Bone marrow aspirate smear — 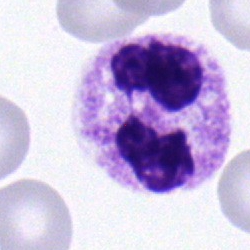 The classification is segmented neutrophil.